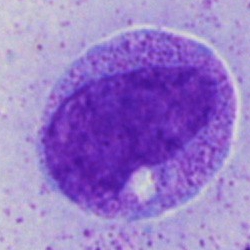

Q: What is shown here?
A: Progranulocyte.